Bone marrow smear · 40× oil immersion.
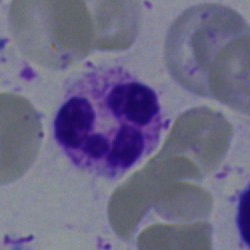
The cell shown is a neutrophil (segmented).